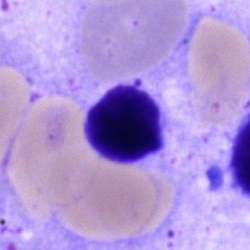

Lymphocyte.